Bone marrow smear: 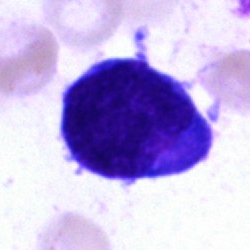
Cell type: blast.